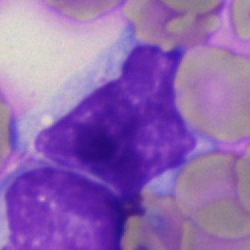

Cell — lymphocyte.